Bone marrow smear. May-Grünwald-Giemsa/Pappenheim stain.
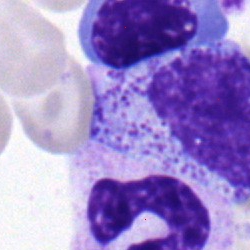Morphology consistent with an erythroblast.